Bone marrow smear — 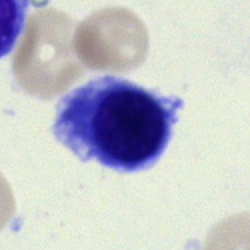 The cell is nucleated red cell.